Bone marrow aspirate smear.
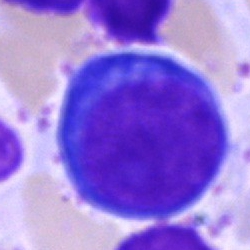 Classification: pronormoblast.